250 by 250 pixels · cell of interest centered in the field · bone marrow aspirate smear
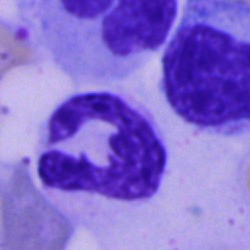 Specimen: bone marrow smear.
Cell: segmented neutrophil.
Lineage: myeloid.